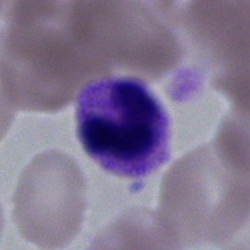
Specimen: bone marrow aspirate smear.
Morphological class: neutrophil (segmented).
Lineage: myeloid.